Single-cell crop. Bone marrow aspirate smear — 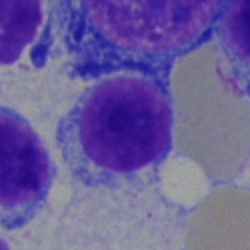Cell: lymphocyte.